Bone marrow smear: 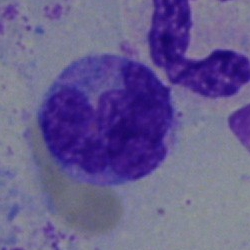

Q: Identify the cell.
A: It is a monocyte.